Bone marrow smear:
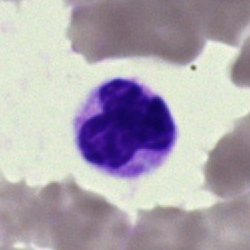Q: Identify the cell.
A: Unidentifiable cell.